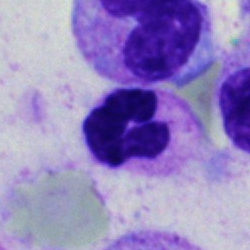Cell type — neutrophil (segmented).